Bone marrow smear:
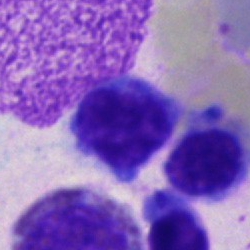
Q: What type of cell is this?
A: It is a lymphocyte.